Peripheral blood film
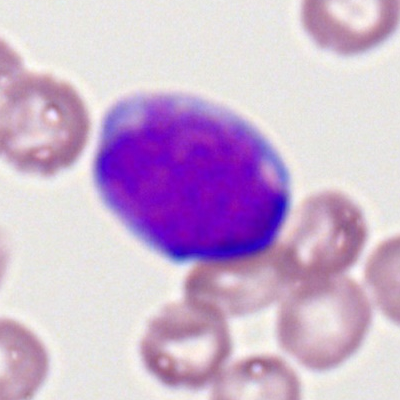 {"cell_type": "myeloid blast"}